40× objective, oil immersion; bone marrow smear; 250 by 250 pixels:
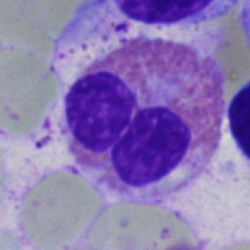 Cell at the center identified as an eosinophil.